Bone marrow aspirate smear
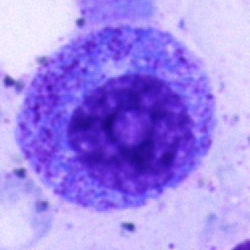 The morphological class is progranulocyte.